Bone marrow aspirate smear:
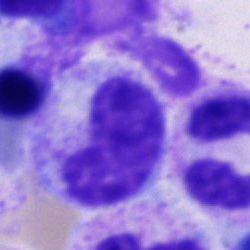 The cell is metamyelocyte.